Bone marrow aspirate smear:
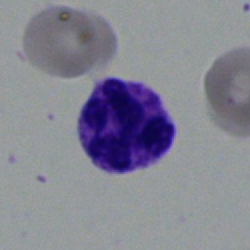

The classification is segmented neutrophil.